Bone marrow aspirate smear.
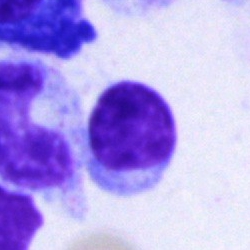

The classification is lymphocyte.